Bone marrow smear: 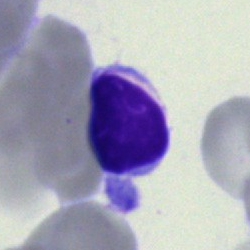

Morphology consistent with a lymphocyte.